Bone marrow aspirate smear:
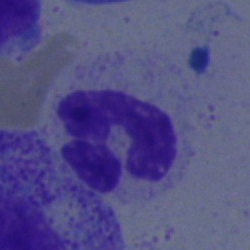
Impression → segmented neutrophil.